Bone marrow aspirate smear; 250 by 250 pixels: 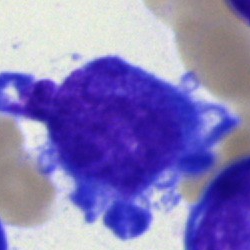Classification — blast.